Bone marrow aspirate smear
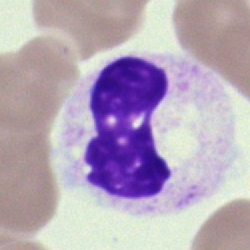
Showing a neutrophil (band).